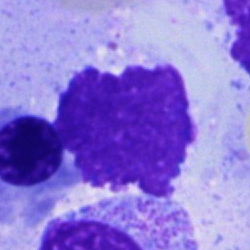

Q: What is shown here?
A: Artifact.